Brightfield microscopy, 40× oil immersion · May-Grünwald-Giemsa stain · bone marrow smear
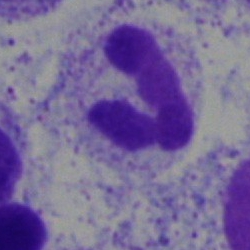

Q: What is shown here?
A: Artefact.